Bone marrow smear:
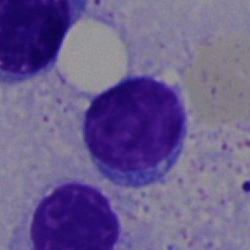Showing a lymphocyte.